Brightfield microscopy, 40× oil immersion; bone marrow aspirate smear
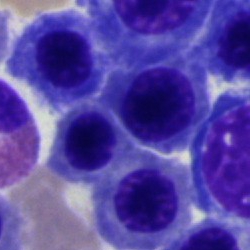

The cell shown is a normoblast.